250 by 250 pixels · bone marrow aspirate smear: 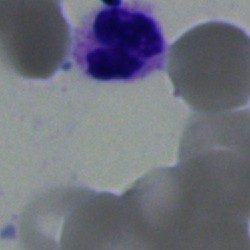

Cell type: polymorphonuclear neutrophil.